Bone marrow smear. May-Grünwald-Giemsa stain — 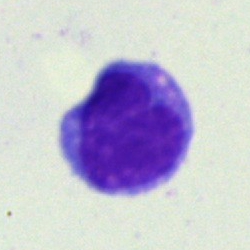
This is a lymphocyte.